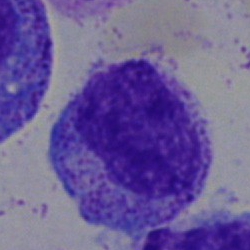

Cell at the center identified as a myelocyte.